Cell of interest centered in the field · bone marrow smear · May-Grünwald-Giemsa stain — 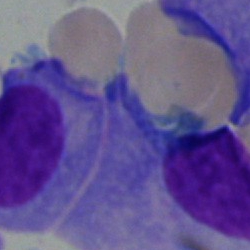Cell type — plasmacyte.